Bone marrow smear — 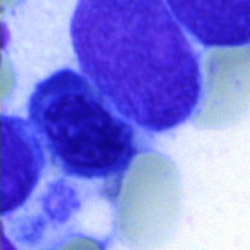Showing a blast cell.